Cropped around one cell. Bone marrow aspirate smear.
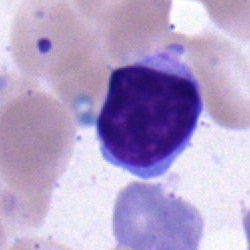

Impression → lymphocyte.